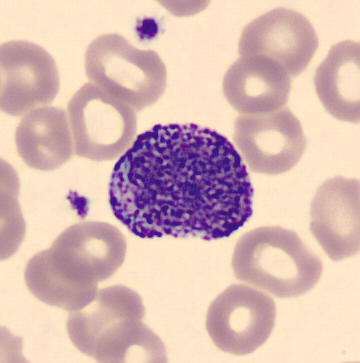

Specimen: peripheral blood smear.
Cell: progranulocyte.